Bone marrow smear
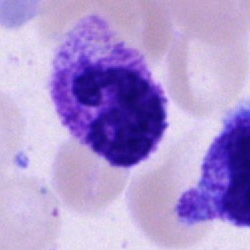
A neutrophil (segmented).